Bone marrow aspirate smear — 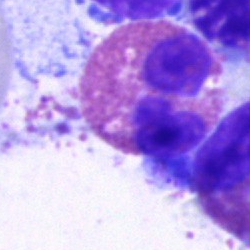Morphological class — eosinophil.